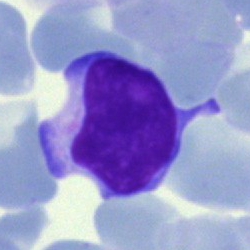
Cell at the center identified as a lymphocyte.